Field centered on one cell. Bone marrow smear.
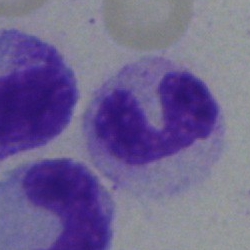

Morphology consistent with a stab cell.